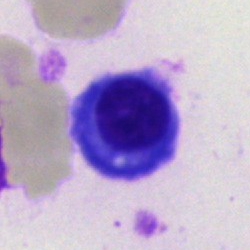
Classification: plasma cell.